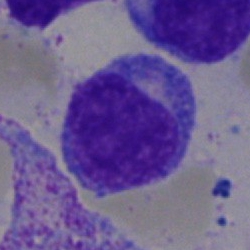
Specimen: bone marrow smear.
Morphological class: myelocyte.